Bone marrow aspirate smear. Image size 250×250 — 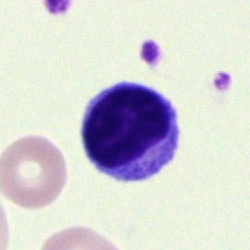 Cell at the center identified as a lymphocyte.